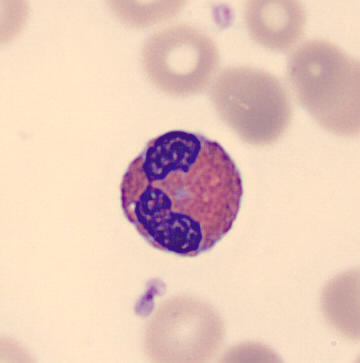

Peripheral blood film, cell at the center — eosinophil.